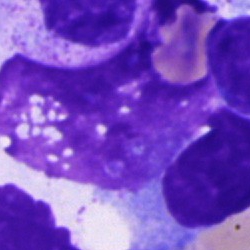 Artifact.